Bone marrow smear
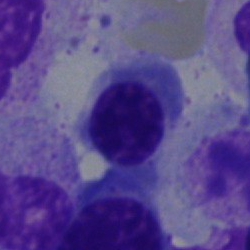Morphology consistent with a normoblast.